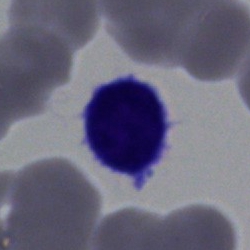

Q: Which cell type is shown here?
A: It is a lymphocyte.